Bone marrow smear — 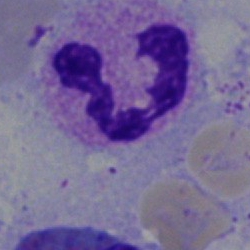

Polymorphonuclear neutrophil.